Bone marrow smear: 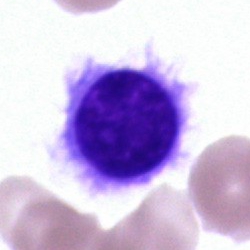
Morphology → hairy cell.